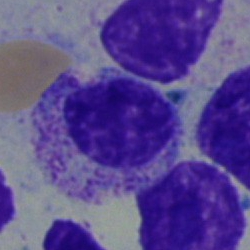Q: Identify the cell.
A: This is a myelocyte.